Bone marrow aspirate smear — 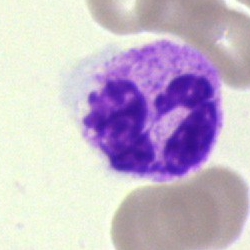
Q: What cell is this?
A: It is a polymorphonuclear neutrophil.